250×250 px; bone marrow smear; Pappenheim-stained — 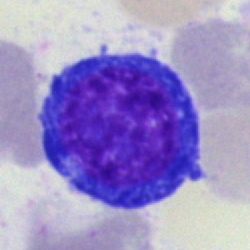Morphological class = nucleated red blood cell.